Bone marrow smear. 40× oil immersion
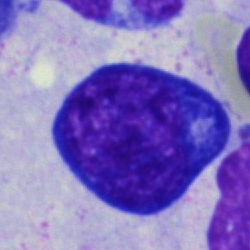 Morphological class: normoblast.